Field centered on one cell. Bone marrow aspirate smear. 250×250 px: 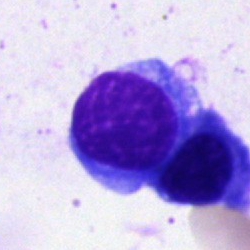

Classification: lymphocyte.